Bone marrow smear; MGG-stained
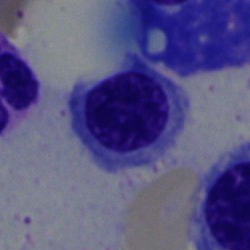

Q: Which cell type is shown here?
A: It is a nucleated red blood cell.